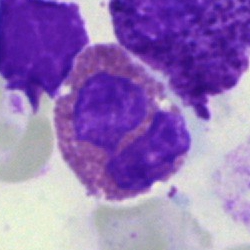
An eosinophil on a bone marrow smear.